Cropped around one cell · bone marrow smear:
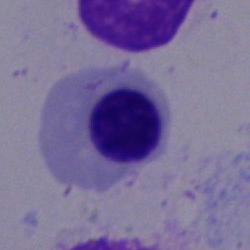

Q: What is the morphological classification of this cell?
A: This is a nucleated red blood cell.